Bone marrow aspirate smear · 40× objective, oil immersion — 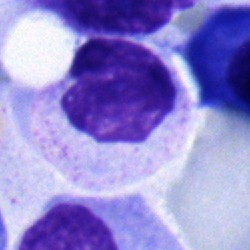
Morphology consistent with a band neutrophil.